Bone marrow aspirate smear.
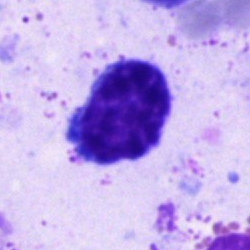

A lymphocyte.